Bone marrow smear · May-Grünwald-Giemsa/Pappenheim stain · image size 250×250
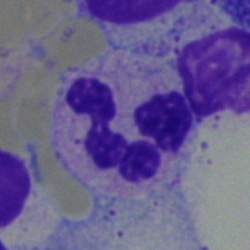
The classification is segmented neutrophil.